Peripheral blood smear; cropped around one cell: 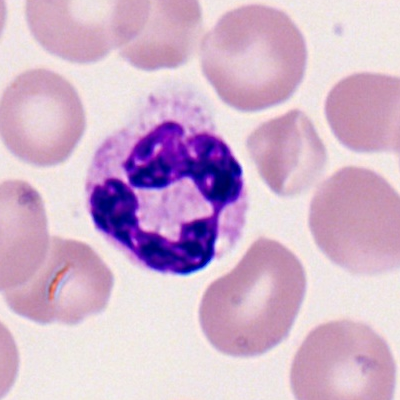Showing a neutrophil (segmented).